Brightfield, 40× oil-immersion objective; bone marrow aspirate smear.
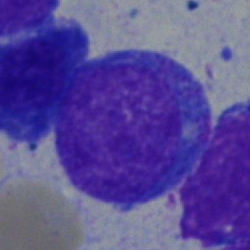

Blast.